Bone marrow aspirate smear
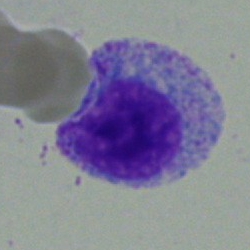
Myelocyte.